Bone marrow smear:
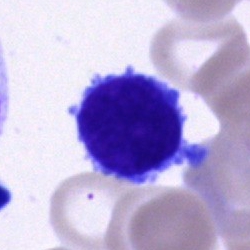

Lymphocyte.